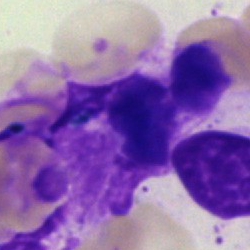Bone marrow aspirate smear, cell at the center — artefact.